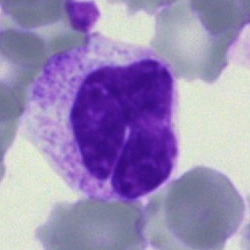
An artifact on a bone marrow smear.